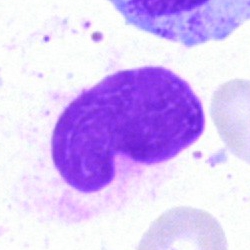 An artefact.